Cropped around one cell; bone marrow aspirate smear; brightfield, 40× oil-immersion objective: 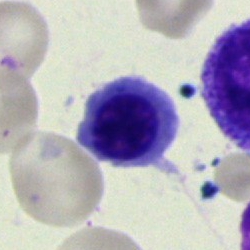 Cell: erythroblast.